Peripheral blood film · cell of interest centered in the field:
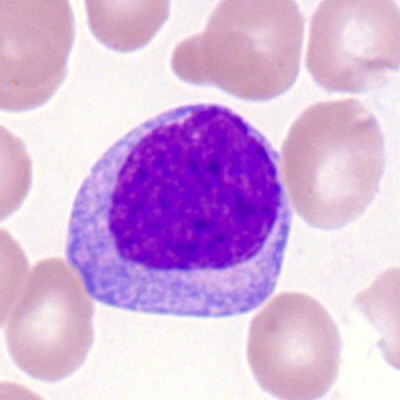This is a myeloblast.